Bone marrow aspirate smear. May-Grünwald-Giemsa stain:
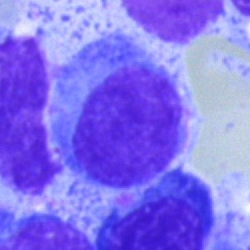

The classification is hairy cell.